Bone marrow aspirate smear.
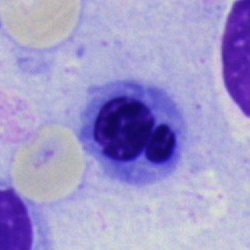

Showing a nucleated red blood cell.